Bone marrow smear · MGG-stained:
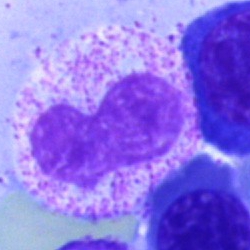

Impression — band neutrophil.